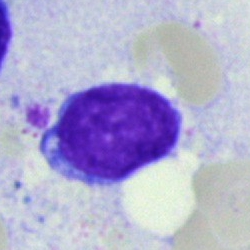
Classification — lymphocyte.